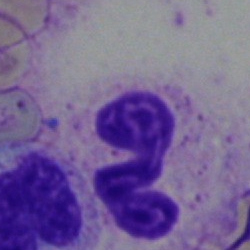Morphology — segmented neutrophil.